250×250 px · bone marrow aspirate smear · MGG-stained:
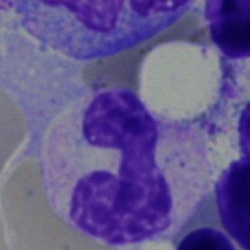

Specimen: bone marrow smear.
Classification: band neutrophil.
Lineage: myeloid.